Bone marrow smear. Single-cell crop. Brightfield, 40× oil-immersion objective.
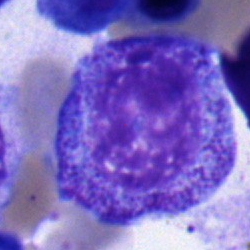
Q: What type of cell is this?
A: It is a promyelocyte.